Bone marrow smear; field centered on one cell
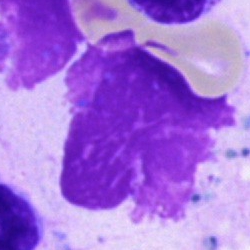The cell shown is an artefact.